MGG-stained; bone marrow smear; cropped around one cell: 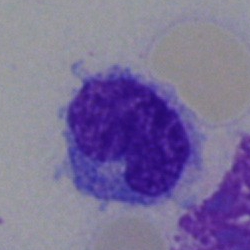Specimen: bone marrow smear.
Morphological class: monocyte.
Lineage: myeloid.